40× objective, oil immersion; bone marrow aspirate smear
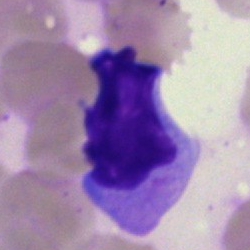
A lymphocyte.